Bone marrow aspirate smear · May-Grünwald-Giemsa/Pappenheim stain · 40× oil immersion: 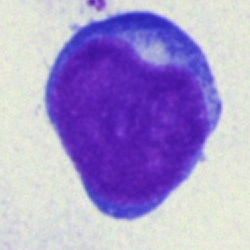
Q: Identify the cell.
A: Blast.